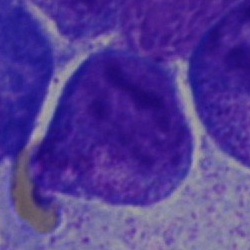
Q: What type of cell is this?
A: A promyelocyte.